Bone marrow aspirate smear: 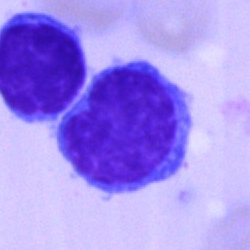A lymphocyte.